Brightfield, 40× oil-immersion objective · bone marrow smear: 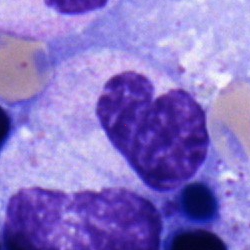Cell type: metamyelocyte.